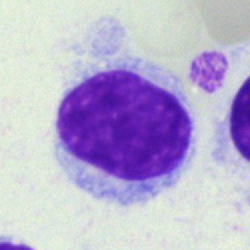Morphological class — hairy cell.